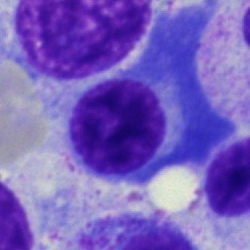 Morphological class = plasmacyte.